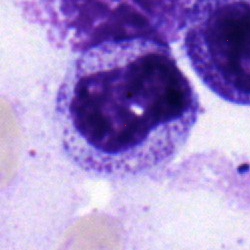 Metamyelocyte.